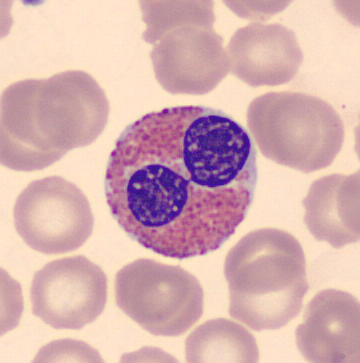
Cell type — eosinophil.

Preparation: Peripheral blood film.